Bone marrow aspirate smear.
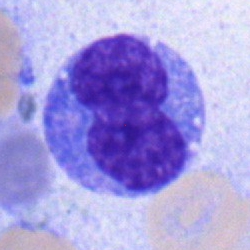Morphology — monocyte.